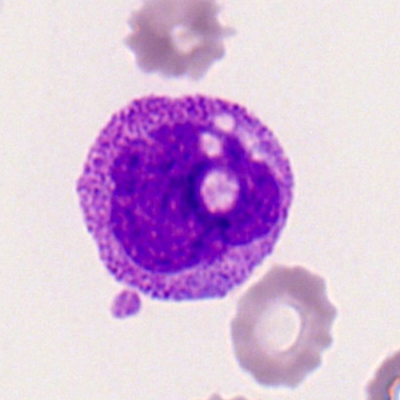 Peripheral blood smear showing a monocyte.